40× objective, oil immersion · bone marrow aspirate smear
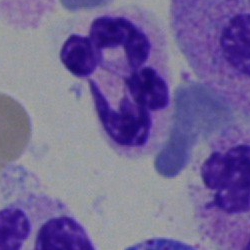

Q: Which cell type is shown here?
A: It is a neutrophil (segmented).